Bone marrow smear · 250×250 px:
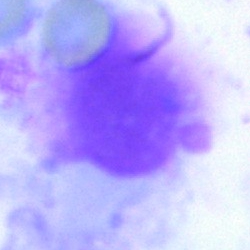

Impression → artefact.